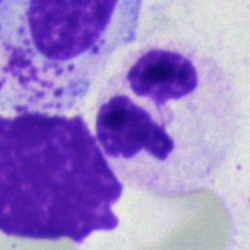
This is a segmented neutrophil.